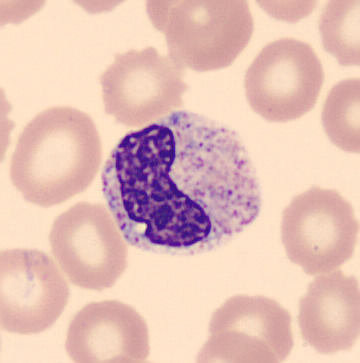 Impression — band neutrophil.